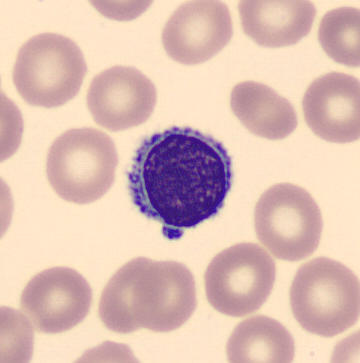
Single-cell crop from a peripheral blood smear: lymphocyte.